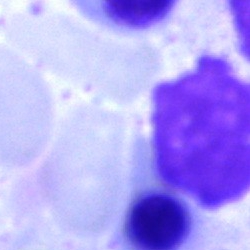 This is an artefact.